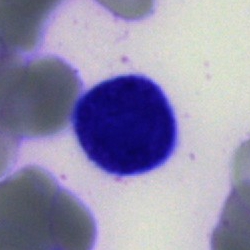

Morphology — artefact.